Bone marrow smear · single-cell crop · MGG-stained
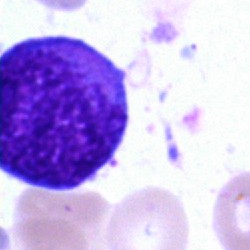

Q: What cell is this?
A: This is a blast cell.